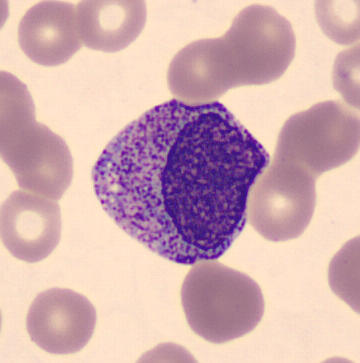Cell type = promyelocyte.

Preparation: Peripheral blood smear. May Grünwald-Giemsa stain.